40× oil immersion; bone marrow aspirate smear — 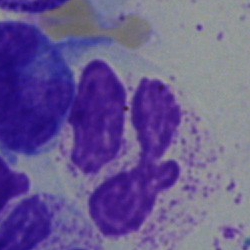

Specimen: bone marrow aspirate smear.
Cell: segmented neutrophil.